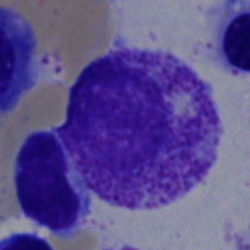
The cell is myelocyte.